Bone marrow smear; cell of interest centered in the field.
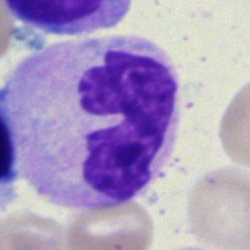

Morphological class — band-form neutrophil.